Cell of interest centered in the field; May-Grünwald-Giemsa/Pappenheim stain; bone marrow smear
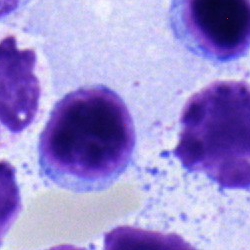
Q: What is the morphological classification of this cell?
A: Lymphocyte.